Bone marrow aspirate smear:
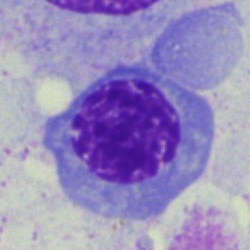

Q: Identify the cell.
A: It is an erythroblast.